40× objective, oil immersion. Bone marrow smear. Field centered on one cell: 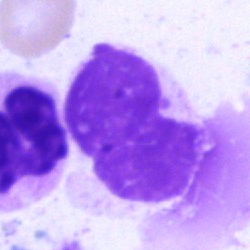

Morphological class = artefact.